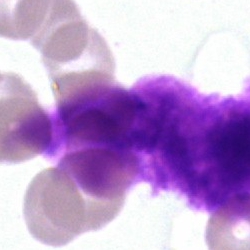 Showing an artifact.